Bone marrow aspirate smear; MGG-stained.
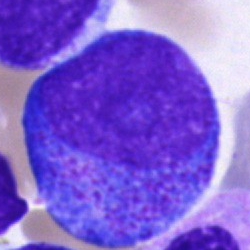 {"cell_type": "promyelocyte", "lineage": "myeloid"}